Bone marrow smear: 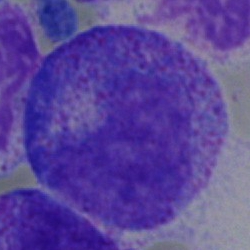

Q: Which cell type is shown here?
A: A promyelocyte.